Bone marrow smear
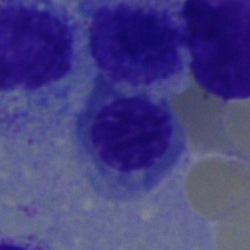

{"cell_type": "normoblast", "lineage": "erythroid"}